Brightfield, 40× oil-immersion objective · bone marrow smear:
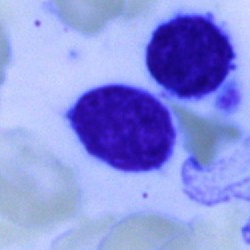

The morphological class is lymphocyte.